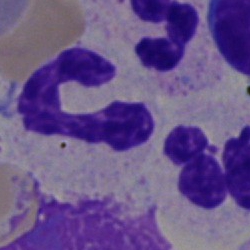

Neutrophil (segmented).